40× objective, oil immersion · bone marrow aspirate smear
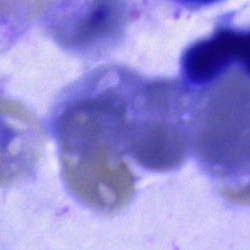 Specimen: bone marrow smear.
Cell type: artifact.